Single-cell crop; 40× objective, oil immersion; bone marrow aspirate smear.
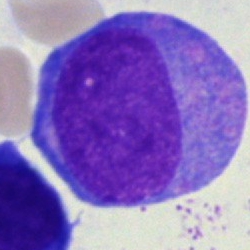Morphological class — blast.